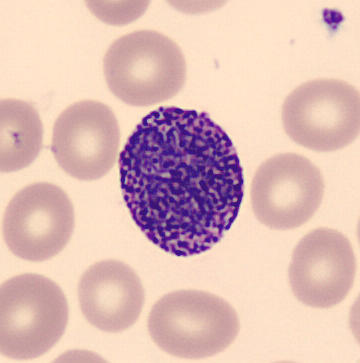

Preparation: Peripheral blood smear. Cropped around one cell.
Cell type = basophilic granulocyte.